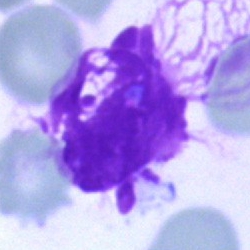

Artifact.